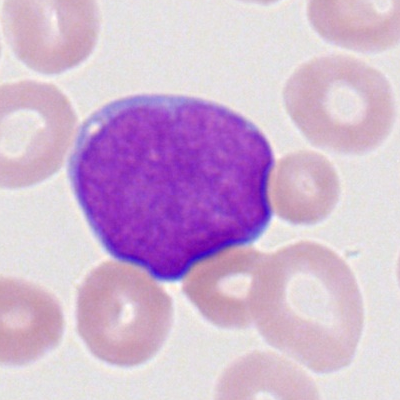

The cell shown is a myeloid blast.